Bone marrow smear
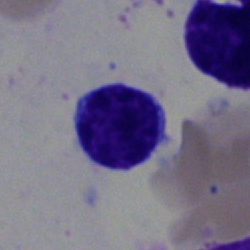
Specimen: bone marrow aspirate smear.
Morphological class: lymphocyte.
Lineage: lymphoid.